250 by 250 pixels · bone marrow smear.
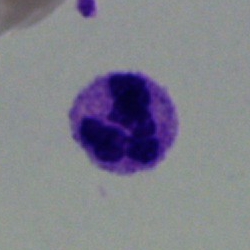
Cell type: neutrophil (segmented).